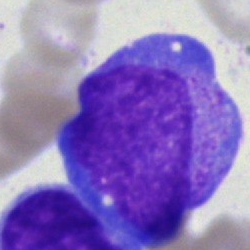

Morphological class = blast.